Bone marrow aspirate smear:
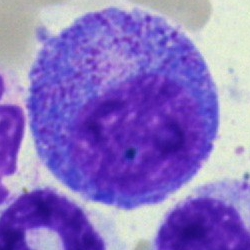

The cell shown is a progranulocyte.